40× oil immersion. Bone marrow aspirate smear.
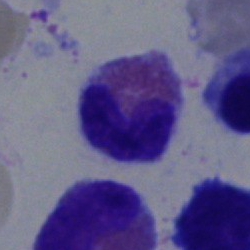

Cell at the center identified as an eosinophilic granulocyte.